Bone marrow aspirate smear.
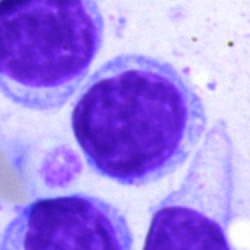A lymphocyte.